Bone marrow aspirate smear:
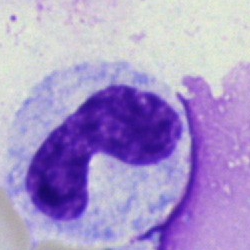
{"cell_type": "band-form neutrophil"}